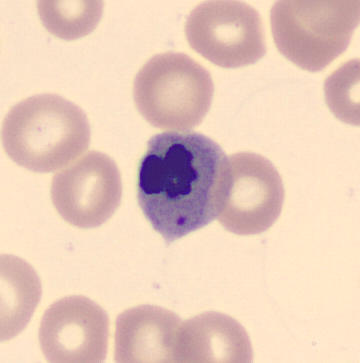
Nucleated red blood cell.
Preparation: Imaged on a CellaVision DM96 analyser. Peripheral blood film. MGG stain.